Pappenheim-stained · bone marrow smear:
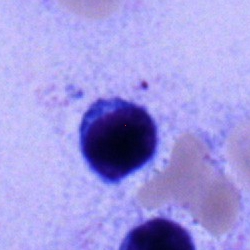 Specimen: bone marrow aspirate smear.
Cell type: lymphocyte.